250×250. Bone marrow aspirate smear — 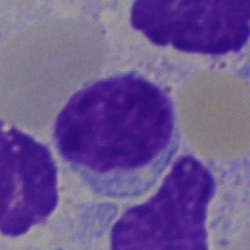
Q: What is shown here?
A: This is a lymphocyte.